Bone marrow aspirate smear: 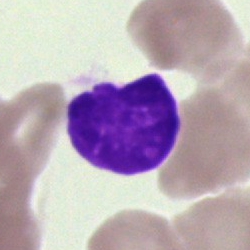
Cell at the center identified as an artifact.